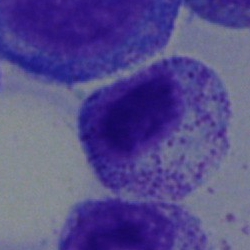Specimen: bone marrow smear.
Classification: myelocyte.